Bone marrow aspirate smear — 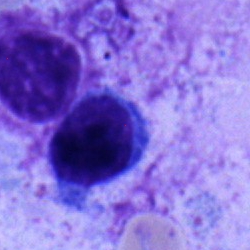Q: What is the morphological classification of this cell?
A: Lymphocyte.